Bone marrow smear:
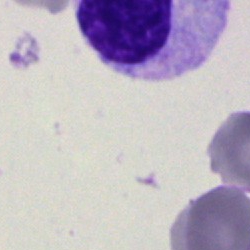

{"cell_type": "artifact"}